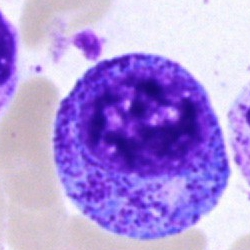

Morphology → progranulocyte.